Bone marrow aspirate smear: 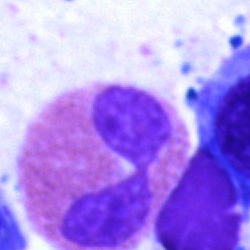

The cell shown is an eosinophilic granulocyte.